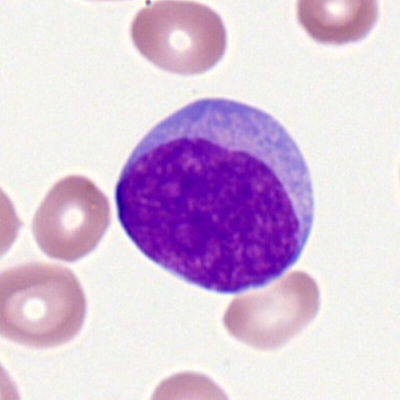Q: What is the morphological classification of this cell?
A: Myeloblast.